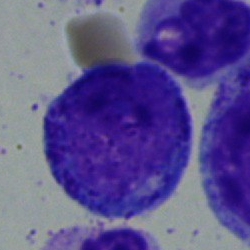

Cell at the center identified as a blast.